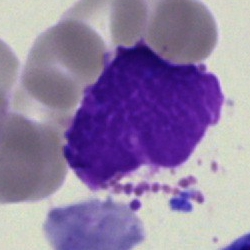 Morphology — artefact.